Bone marrow smear · Pappenheim-stained
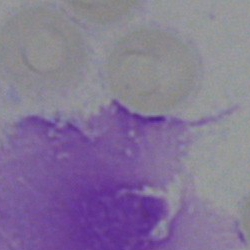
Artifact.